Bone marrow aspirate smear
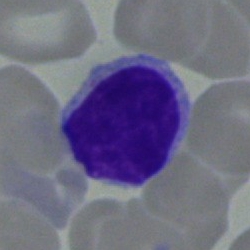

Cell type = lymphocyte.